250 by 250 pixels · bone marrow smear
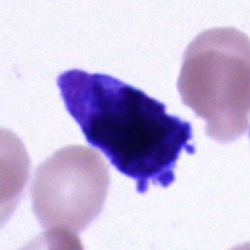
Showing an unidentifiable cell.